400×400 px · peripheral blood film: 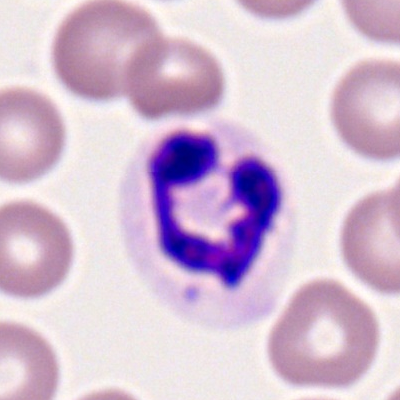Morphology consistent with a neutrophil (segmented).